Peripheral blood film · 400 by 400 pixels · Romanowsky-stained
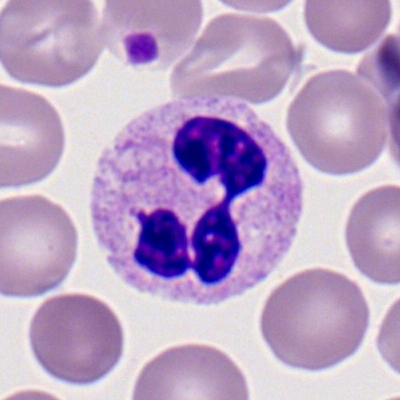Specimen: peripheral blood smear.
Cell: neutrophil (segmented).